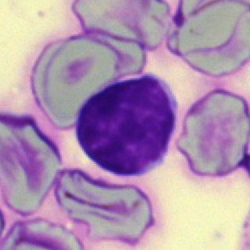
Single-cell crop from a bone marrow smear: lymphocyte.